Bone marrow aspirate smear. MGG-stained — 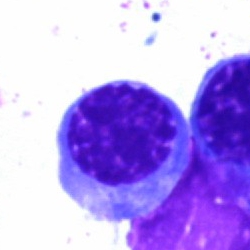

Morphology → nucleated red blood cell.